Bone marrow smear
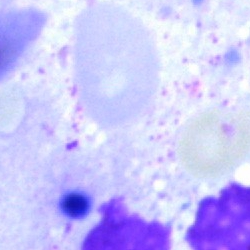 Showing an artefact.